Bone marrow smear: 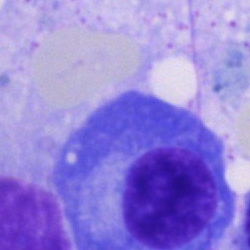
Q: Which cell type is shown here?
A: This is a plasma cell.